Brightfield, 40× oil-immersion objective. Cell of interest centered in the field. Bone marrow smear — 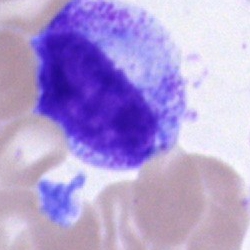
A promyelocyte.